Bone marrow smear — 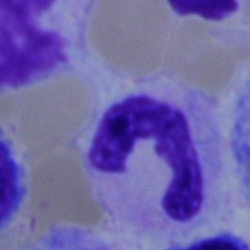This is a neutrophil (segmented).